Bone marrow smear; 250×250 px — 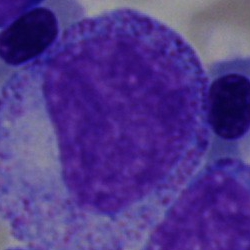 Specimen: bone marrow smear.
Classification: progranulocyte.